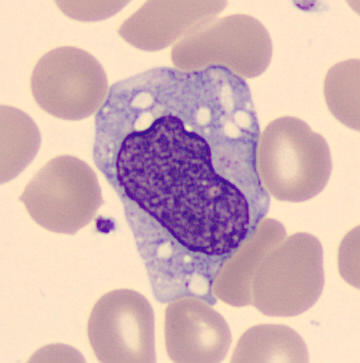 Showing a monocyte.